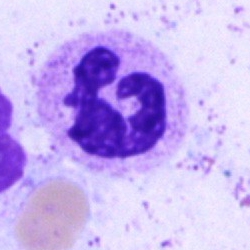
Specimen: bone marrow smear.
Cell: neutrophil (segmented).